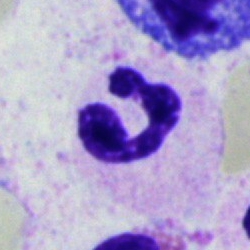
Cell type — neutrophil (segmented).